Bone marrow aspirate smear:
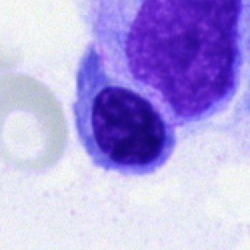Erythroblast.